Bone marrow aspirate smear
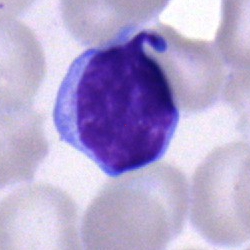 Morphological class — lymphocyte.